Bone marrow aspirate smear · MGG-stained
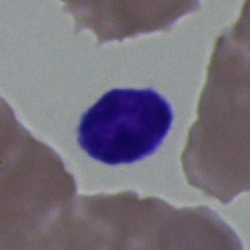

Specimen: bone marrow aspirate smear.
Cell: lymphocyte.
Lineage: lymphoid.